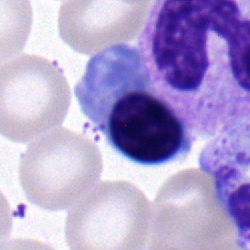Cell at the center identified as a normoblast.